Bone marrow aspirate smear: 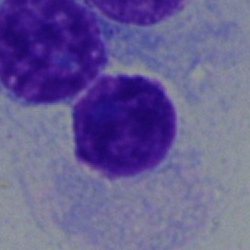Specimen: bone marrow aspirate smear.
Cell type: lymphocyte.
Lineage: lymphoid.